Bone marrow smear · 250×250.
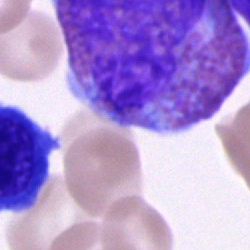

Q: What is shown here?
A: An unidentifiable cell.